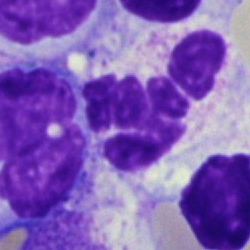
Specimen: bone marrow smear.
Classification: polymorphonuclear neutrophil.